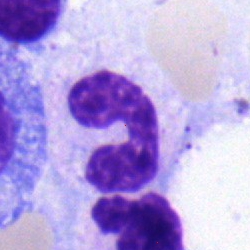

Q: What cell is this?
A: Neutrophil (band).